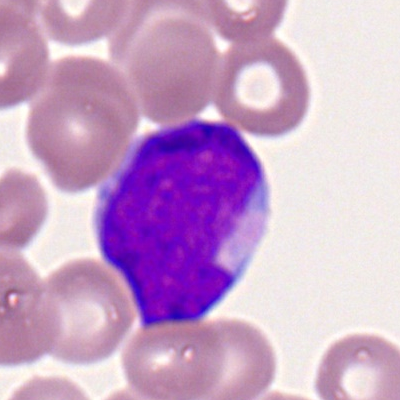Showing a myeloid blast.